Cell of interest centered in the field; brightfield, 40× oil-immersion objective; bone marrow aspirate smear — 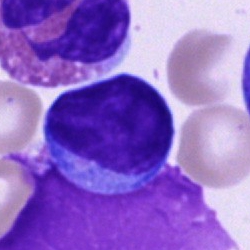

The cell shown is a lymphocyte.